Bone marrow smear — 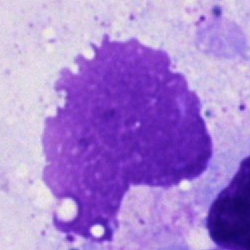

Cell at the center identified as an artifact.